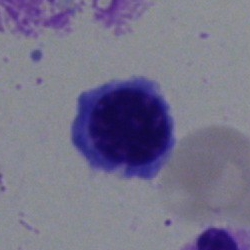
Specimen: bone marrow aspirate smear.
Cell type: nucleated red blood cell.